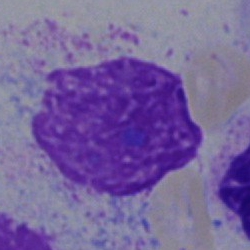
{"cell_type": "artifact"}